Bone marrow aspirate smear
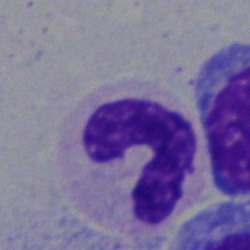

Morphology → neutrophil (band).